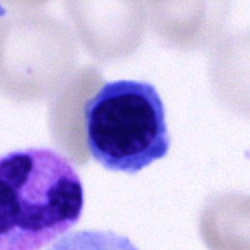 Cell — nucleated red cell.